Bone marrow smear. 250×250. 40× oil immersion — 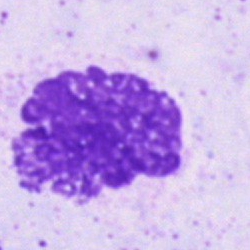

An artifact.